May-Grünwald-Giemsa stain. Brightfield microscopy, 40× oil immersion. Bone marrow aspirate smear
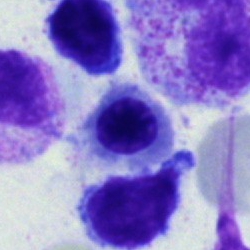Q: Identify the cell.
A: It is a nucleated red blood cell.